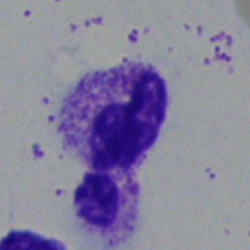 A segmented neutrophil.